Bone marrow aspirate smear.
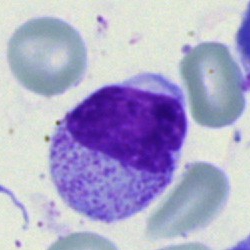
The cell shown is a myelocyte.